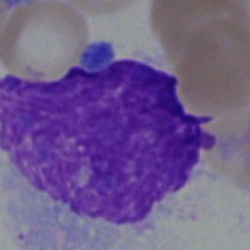 Cell at the center identified as an artefact.